Bone marrow smear · single-cell crop
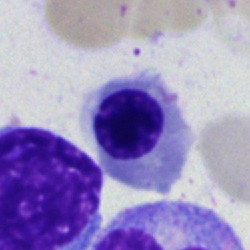Morphology consistent with a normoblast.